Bone marrow smear:
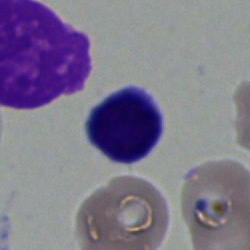

Q: Which cell type is shown here?
A: A lymphocyte.